40× oil immersion · 250 by 250 pixels · bone marrow aspirate smear
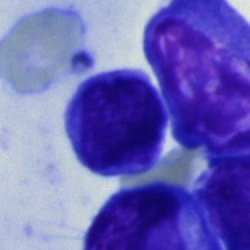
Specimen: bone marrow smear.
Cell: lymphocyte.